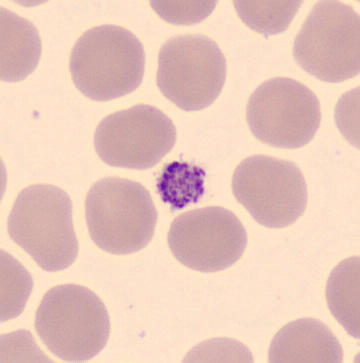Morphology → thrombocyte.